Bone marrow smear: 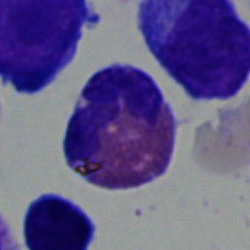
Morphology — eosinophilic granulocyte.